Bone marrow aspirate smear · cell of interest centered in the field · 40× objective, oil immersion.
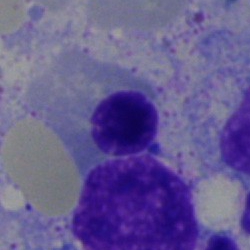 An erythroblast.